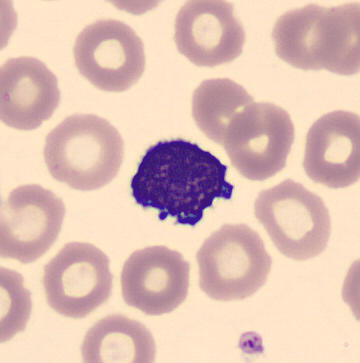Q: Identify the cell.
A: Lymphocyte.